Bone marrow smear; image size 250×250; 40× oil immersion: 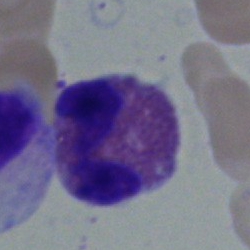 Q: What cell is this?
A: It is an eosinophil.